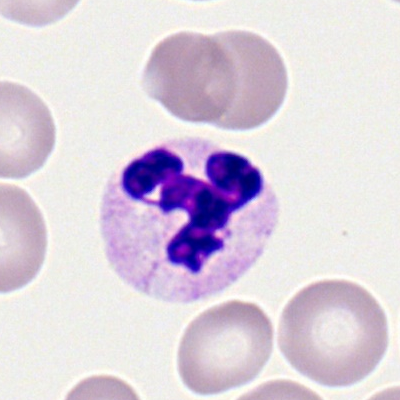

Morphological class = neutrophil (segmented).